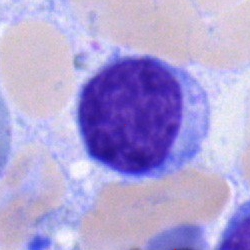
Morphology consistent with a blast cell.